40× objective, oil immersion. Bone marrow aspirate smear: 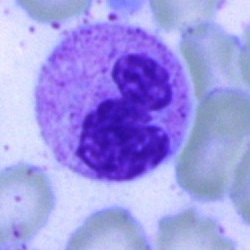
Morphological class — segmented neutrophil.